Bone marrow aspirate smear — 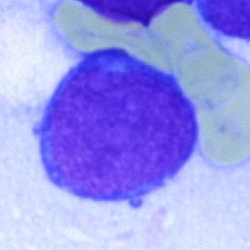Morphology — blast.